Bone marrow smear.
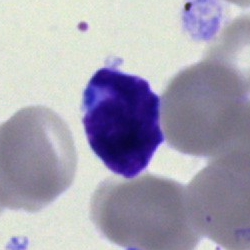Q: Which cell type is shown here?
A: A blast cell.